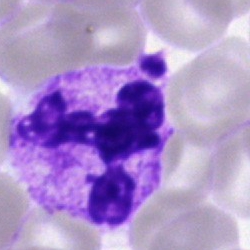Morphology consistent with a segmented neutrophil.